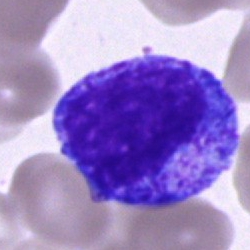
Cell = progranulocyte.